40× objective, oil immersion · cell of interest centered in the field · bone marrow smear
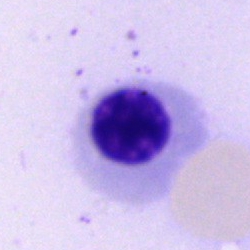Nucleated red blood cell.